May-Grünwald-Giemsa/Pappenheim stain; bone marrow aspirate smear.
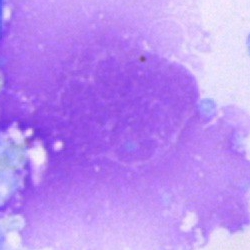Q: What is shown here?
A: Artefact.